Bone marrow smear.
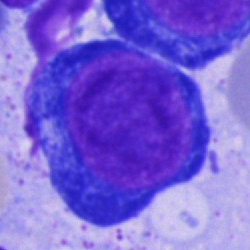
Morphology → proerythroblast.